Bone marrow smear. Cell of interest centered in the field: 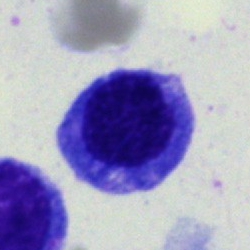 Morphology consistent with a lymphocyte.